Bone marrow aspirate smear; single-cell crop
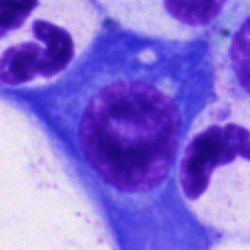
Plasma cell.